Bone marrow smear; single-cell crop.
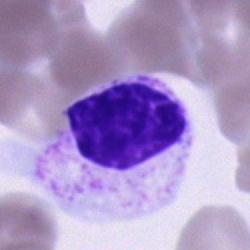
Q: What is shown here?
A: This is an unidentifiable cell.